40× objective, oil immersion · bone marrow smear:
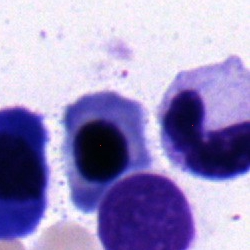 Cell type = monocyte.